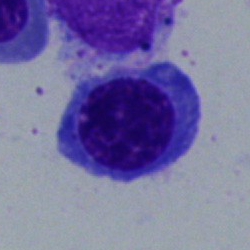 Normoblast.